40× oil immersion · bone marrow aspirate smear · May-Grünwald-Giemsa/Pappenheim stain — 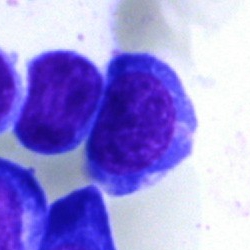
Classification: nucleated red blood cell.